Bone marrow aspirate smear: 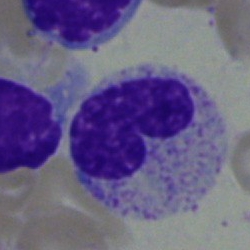 Cell type — stab cell.